Bone marrow aspirate smear.
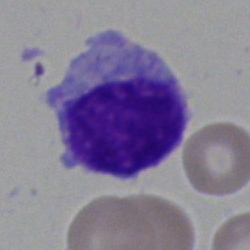

Classification: lymphocyte.